Bone marrow smear
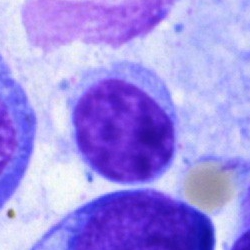

Morphological class — lymphocyte.